Bone marrow aspirate smear.
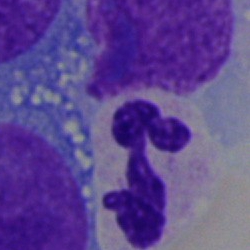 Cell type: polymorphonuclear neutrophil.